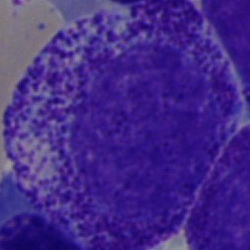 Cell = promyelocyte.